250×250 px. Bone marrow aspirate smear.
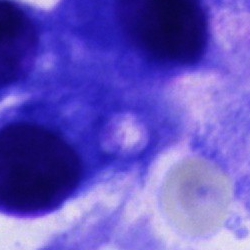
{"cell_type": "other cell"}